250×250. Bone marrow aspirate smear. Brightfield microscopy, 40× oil immersion
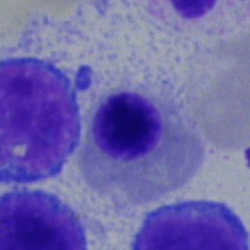 The cell shown is a normoblast.